250 by 250 pixels; bone marrow aspirate smear — 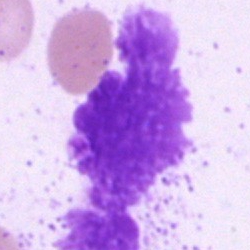 Artifact.